Cell of interest centered in the field; bone marrow aspirate smear.
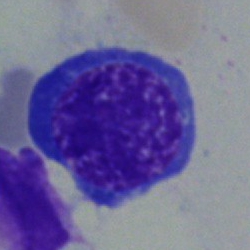Specimen: bone marrow smear.
Morphological class: nucleated red cell.